Bone marrow smear. 250 by 250 pixels.
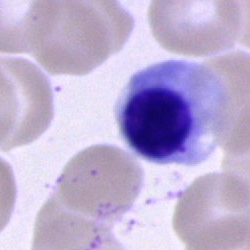 The cell shown is an erythroblast.